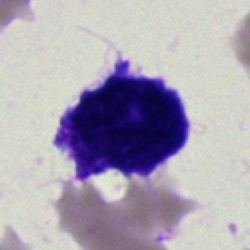

Cell type: artifact.